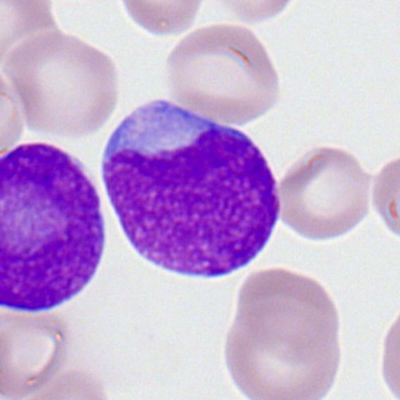

Q: What type of cell is this?
A: This is a myeloblast.